Peripheral blood smear:
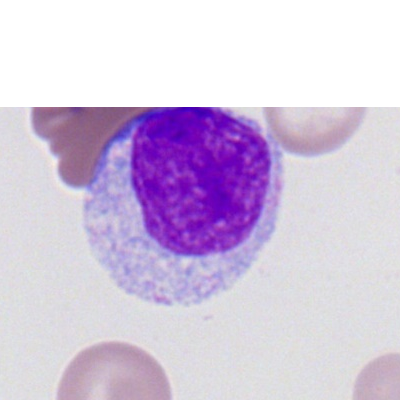

A myelocyte.